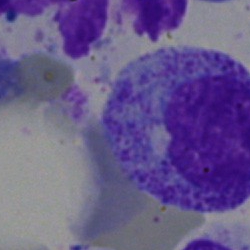Cell — myelocyte.